Brightfield, 100× oil-immersion objective. Peripheral blood film.
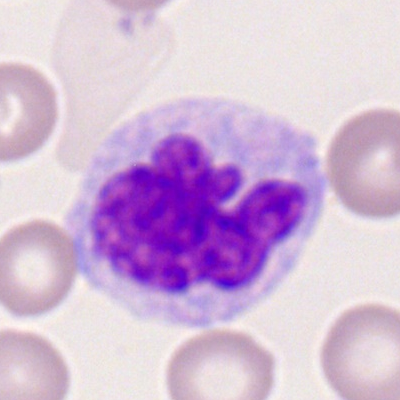Classification: monocyte.